Bone marrow smear
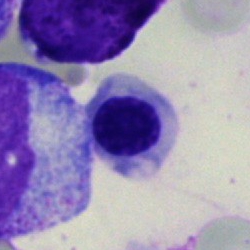This is an erythroblast.